Bone marrow aspirate smear — 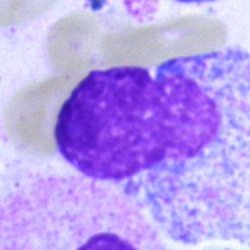Q: What is shown here?
A: This is an artifact.